Single-cell crop. Bone marrow smear: 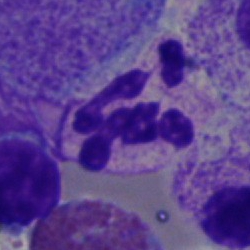 {"cell_type": "neutrophil (segmented)"}